Bone marrow smear
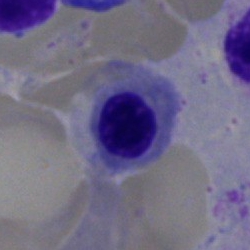

Q: What is the morphological classification of this cell?
A: An erythroblast.